Bone marrow aspirate smear; 250×250 px; MGG-stained.
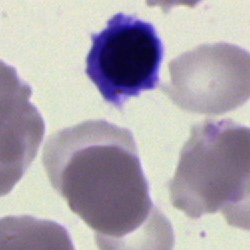
Q: What is the morphological classification of this cell?
A: Nucleated red blood cell.